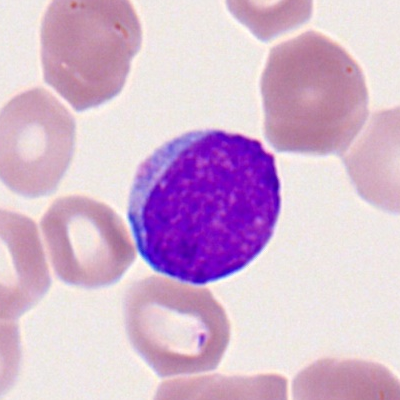
{"cell_type": "typical lymphocyte", "lineage": "lymphoid"}